Bone marrow aspirate smear: 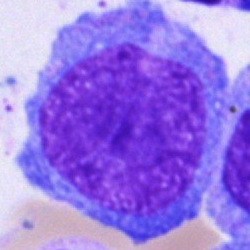Q: What type of cell is this?
A: A blast.